Bone marrow smear — 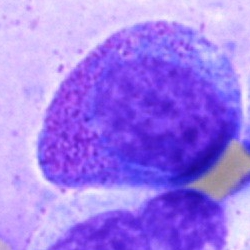Cell = progranulocyte.